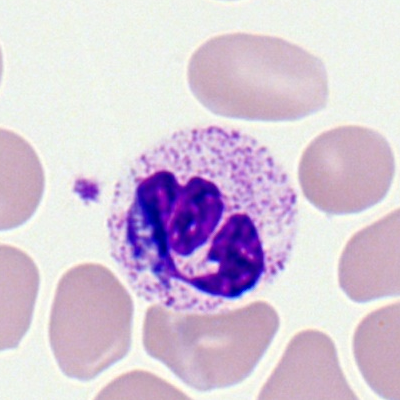Morphological class: neutrophil (segmented).